Bone marrow smear: 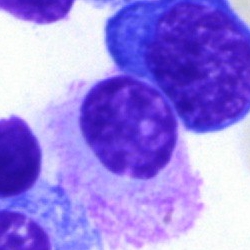

The cell type is artefact.